Bone marrow aspirate smear. MGG-stained. Brightfield microscopy, 40× oil immersion — 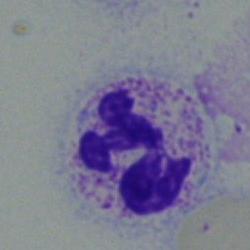Cell at the center identified as a neutrophil (segmented).